Peripheral blood film
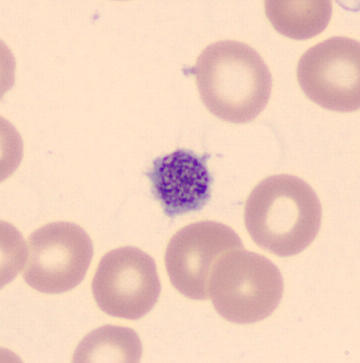Cell type: thrombocyte.